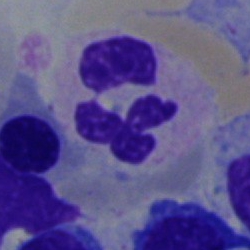 Specimen: bone marrow smear.
Cell type: segmented neutrophil.
Lineage: myeloid.